Bone marrow aspirate smear. 250×250 px:
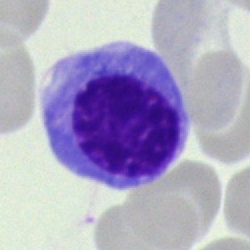 Specimen: bone marrow smear.
Morphological class: nucleated red blood cell.
Lineage: erythroid.